Bone marrow aspirate smear. Cell of interest centered in the field — 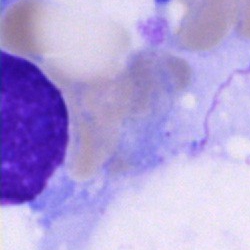Artifact.